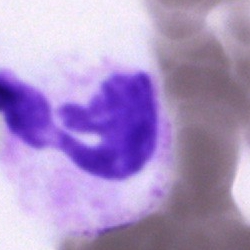

Showing a polymorphonuclear neutrophil.